Peripheral blood film; brightfield, 100× oil-immersion objective — 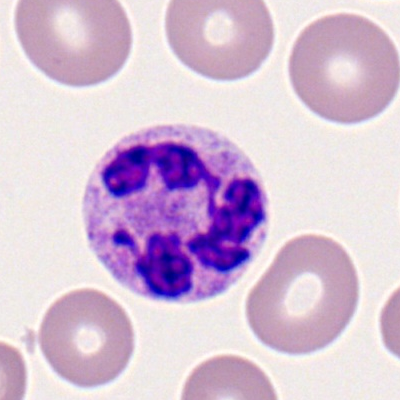

Impression → neutrophil (segmented).